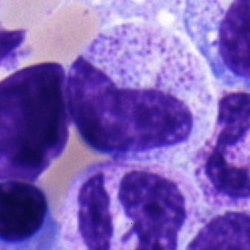
Q: What type of cell is this?
A: A metamyelocyte.